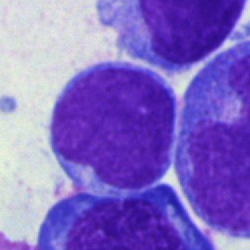
Classification — blast.